Bone marrow aspirate smear.
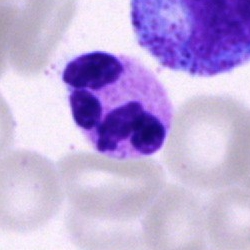Morphology — segmented neutrophil.